Image size 250×250. Bone marrow aspirate smear:
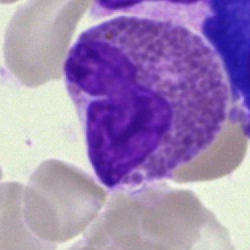

The cell type is eosinophil.